Bone marrow aspirate smear: 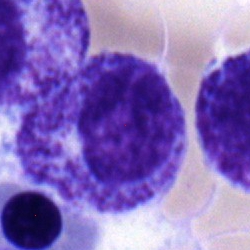Q: What cell is this?
A: It is a progranulocyte.